Bone marrow smear.
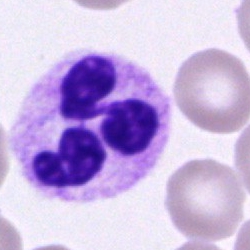

Q: Identify the cell.
A: It is a polymorphonuclear neutrophil.